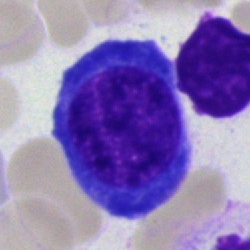 Bone marrow aspirate smear, cell at the center — erythroblast.